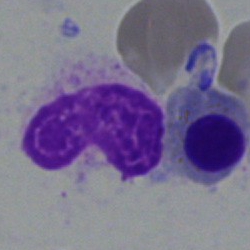

The cell shown is a metamyelocyte.